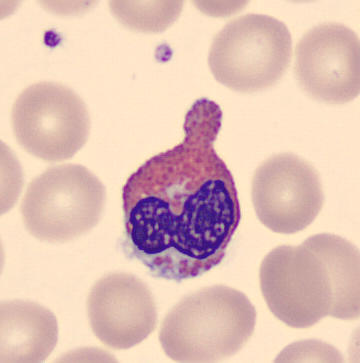The cell type is eosinophilic granulocyte.
Peripheral blood film.